Bone marrow aspirate smear: 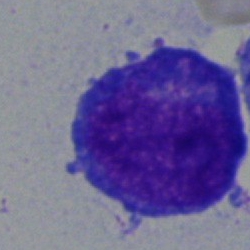Q: What is the morphological classification of this cell?
A: It is a promyelocyte.